Bone marrow aspirate smear
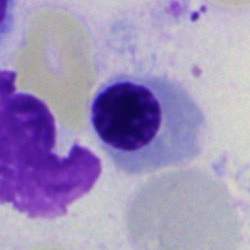

Specimen: bone marrow aspirate smear.
Cell type: normoblast.